Peripheral blood smear — 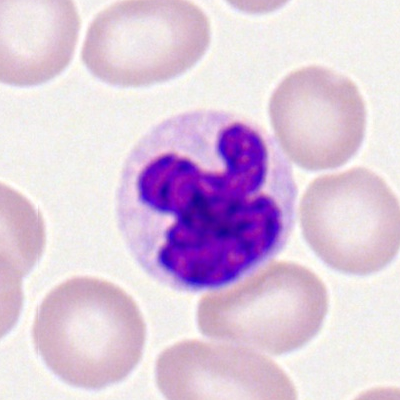

Specimen: peripheral blood smear.
Morphological class: segmented neutrophil.